Bone marrow aspirate smear: 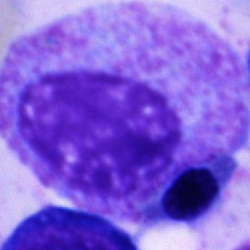

Q: What is the morphological classification of this cell?
A: It is a progranulocyte.